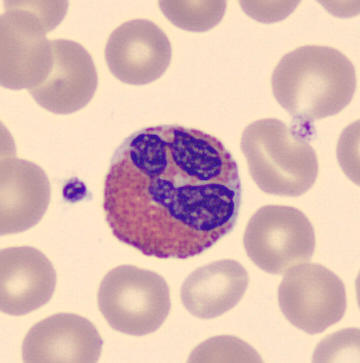

An eosinophilic granulocyte.
Acquisition: Peripheral blood film; automated cell imaging (CellaVision DM96); field centered on one cell.